Bone marrow aspirate smear
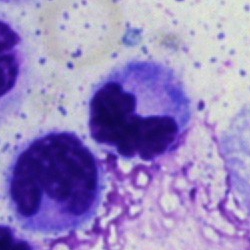

Q: Identify the cell.
A: A polymorphonuclear neutrophil.